Bone marrow smear; single-cell crop
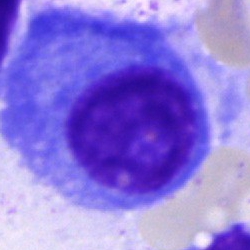Cell: plasma cell.